Bone marrow smear:
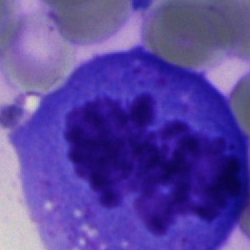Q: What cell is this?
A: An unidentifiable cell.